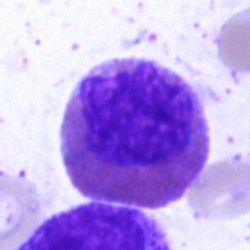

Bone marrow smear showing an eosinophil.